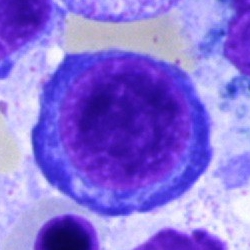

Q: What type of cell is this?
A: A proerythroblast.